Bone marrow aspirate smear · Pappenheim-stained: 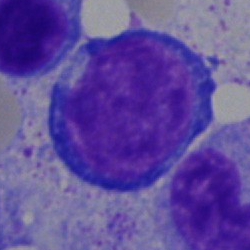
Showing a nucleated red cell.